Bone marrow aspirate smear: 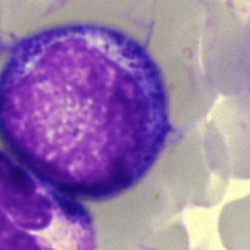

Specimen: bone marrow smear.
Morphological class: promyelocyte.
Lineage: myeloid.